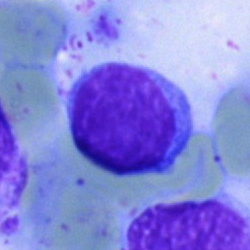
Morphological class — lymphocyte.